Bone marrow aspirate smear.
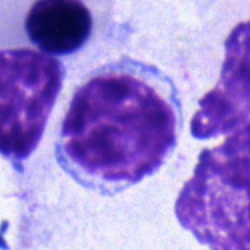The cell shown is a lymphocyte.